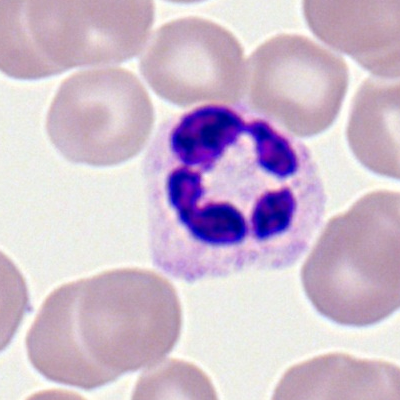Impression — neutrophil (segmented).